Bone marrow aspirate smear.
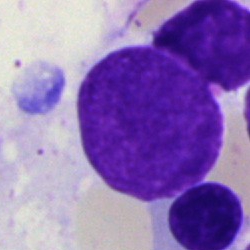Showing an artifact.